Bone marrow smear.
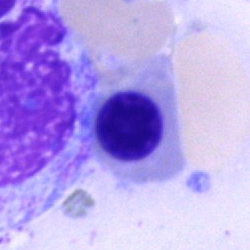

Classification: nucleated red cell.